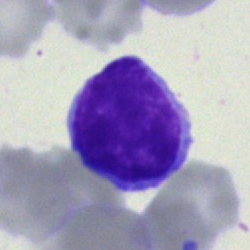
This is a lymphocyte.